Single-cell crop · bone marrow smear: 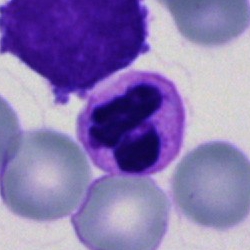 Cell at the center identified as a polymorphonuclear neutrophil.